Bone marrow aspirate smear; field centered on one cell:
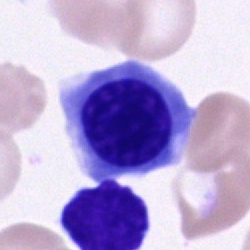 A normoblast.